Bone marrow smear — 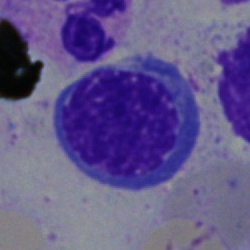Morphological class: normoblast.